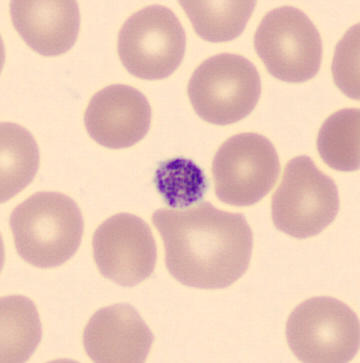 Q: What is this?
A: A platelet (thrombocyte).